Bone marrow aspirate smear — 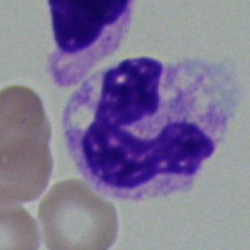Showing a segmented neutrophil.